Bone marrow aspirate smear
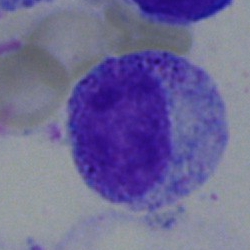 Cell at the center identified as a myelocyte.